Peripheral blood smear:
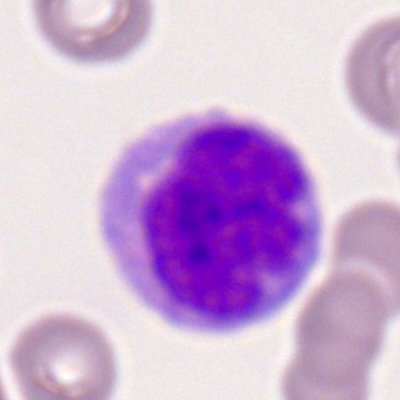This is a monocyte.